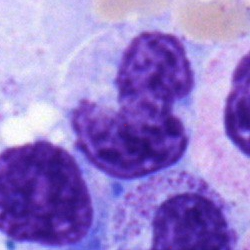 Morphology → monocyte.